Field centered on one cell. Bone marrow smear
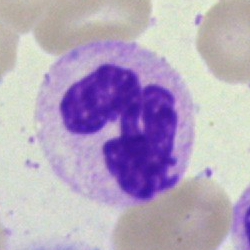 Morphology consistent with a segmented neutrophil.